Brightfield microscopy, 40× oil immersion; bone marrow smear.
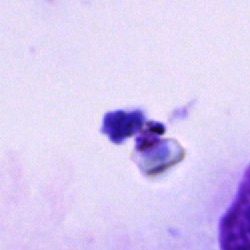
The cell is artefact.